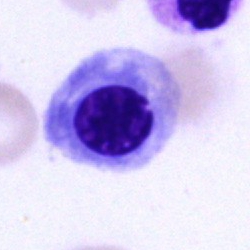

A nucleated red cell.